Bone marrow aspirate smear
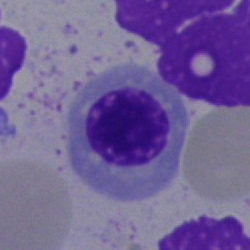 Specimen: bone marrow smear.
Morphological class: nucleated red blood cell.
Lineage: erythroid.